Bone marrow aspirate smear.
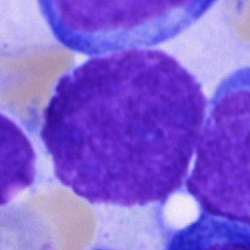Morphology consistent with an artefact.